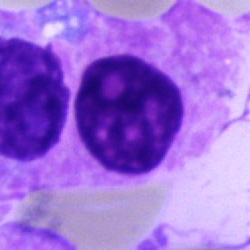
Cell = plasma cell.